MGG-stained. Bone marrow smear: 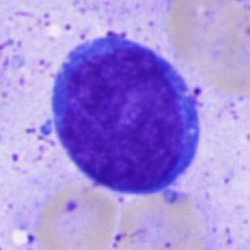 Specimen: bone marrow aspirate smear.
Morphological class: blast cell.